Peripheral blood smear; 400×400; Romanowsky stain.
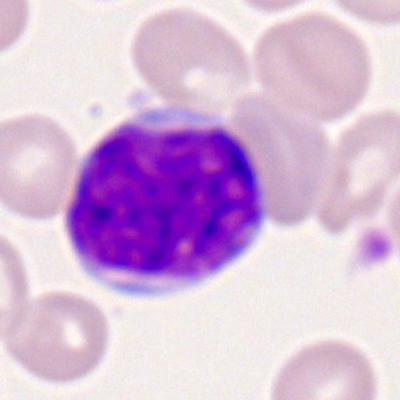Morphological class = myeloid blast.